Bone marrow aspirate smear · cropped around one cell · brightfield, 40× oil-immersion objective:
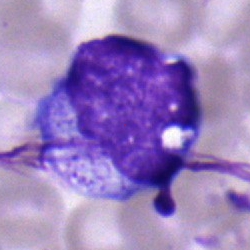

Specimen: bone marrow aspirate smear.
Classification: myelocyte.
Lineage: myeloid.